Bone marrow smear: 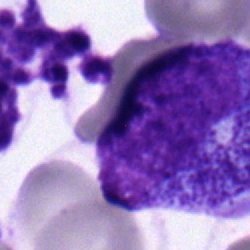

A myelocyte.